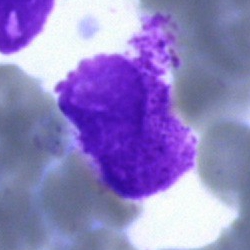

Q: What is shown here?
A: Artifact.